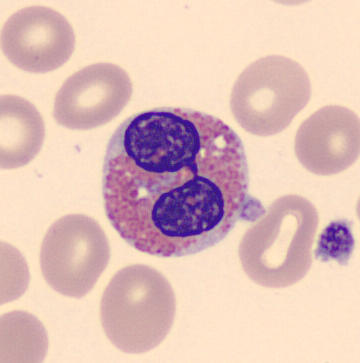
Q: What is shown here?
A: It is an eosinophil. Acquisition: Automated cell imaging (CellaVision DM96); May-Grünwald-Giemsa-stained; peripheral blood film.